May-Grünwald-Giemsa stain; cropped around one cell; bone marrow smear
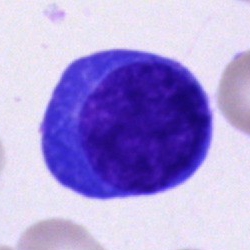
Q: Identify the cell.
A: Plasma cell.